Cropped around one cell. Bone marrow smear: 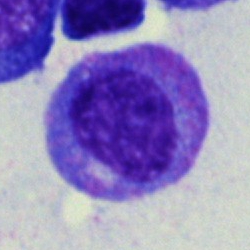

Cell at the center identified as a promyelocyte.